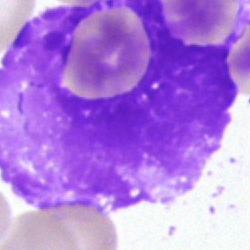Morphology consistent with an artifact.